Bone marrow aspirate smear.
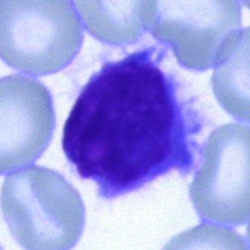Q: Identify the cell.
A: Lymphocyte.